Bone marrow aspirate smear
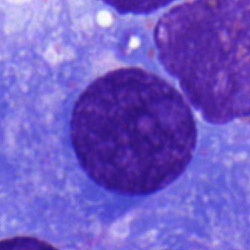

Morphology consistent with a plasma cell.